Bone marrow smear — 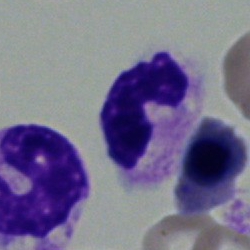
Cell at the center identified as a polymorphonuclear neutrophil.